Bone marrow aspirate smear:
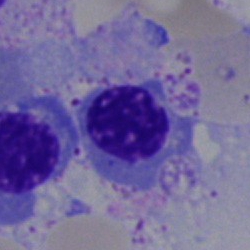 Specimen: bone marrow aspirate smear.
Morphological class: nucleated red blood cell.
Lineage: erythroid.